Bone marrow aspirate smear: 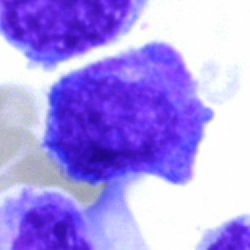Morphology — myelocyte.